Bone marrow aspirate smear.
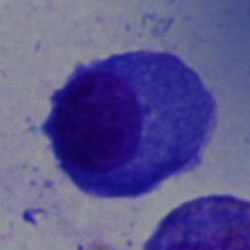 Q: What cell is this?
A: Plasma cell.